Peripheral blood film; M8 digital microscope (Precipoint), 100× oil immersion: 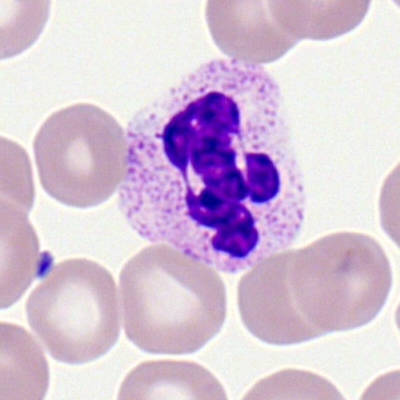 A neutrophil (segmented).